Bone marrow aspirate smear: 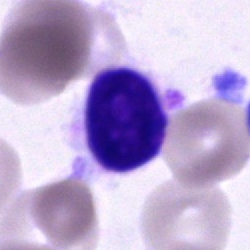

Unidentifiable cell.